Bone marrow smear: 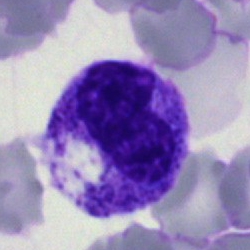 Metamyelocyte.